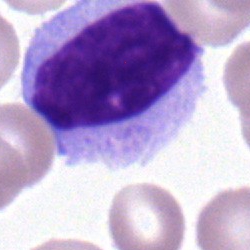

Q: What type of cell is this?
A: This is a lymphocyte.